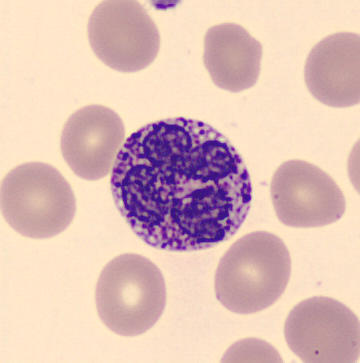 Basophilic granulocyte.